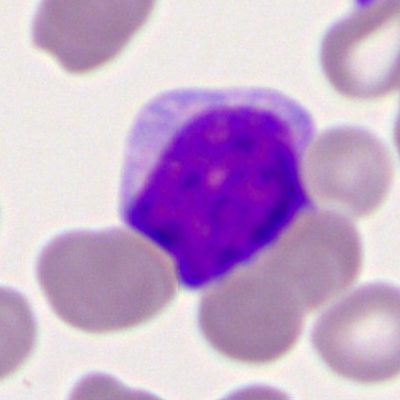 Cell type = myeloblast.